Bone marrow smear
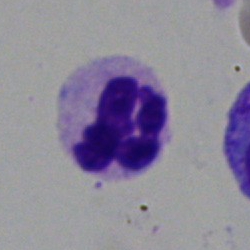 Morphological class = segmented neutrophil.